May-Grünwald-Giemsa stain · bone marrow smear — 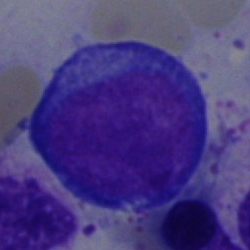
Cell type: nucleated red cell.